Single-cell crop · bone marrow aspirate smear
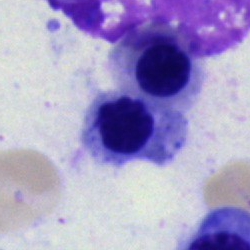

{"cell_type": "normoblast", "lineage": "erythroid"}